Bone marrow aspirate smear · 250 by 250 pixels: 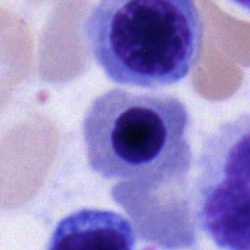

Q: What is shown here?
A: This is a nucleated red cell.